Bone marrow aspirate smear. 250×250 px
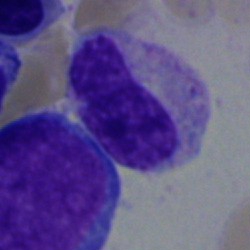{"cell_type": "metamyelocyte", "lineage": "myeloid"}